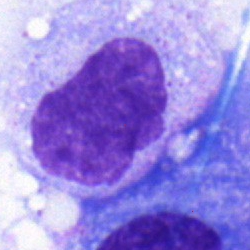 Bone marrow aspirate smear, cell at the center — metamyelocyte.